Bone marrow aspirate smear.
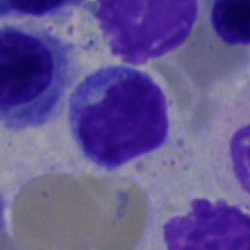

Cell type — lymphocyte.